Single-cell crop. Bone marrow aspirate smear:
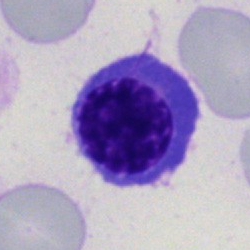
This is a nucleated red cell.